Bone marrow aspirate smear:
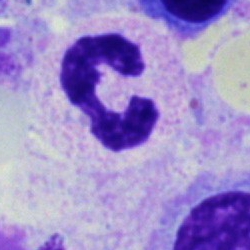Morphological class — segmented neutrophil.